Bone marrow aspirate smear · image size 250×250:
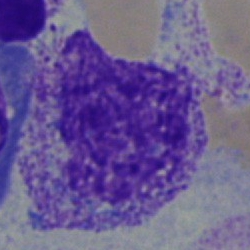
Morphological class: myelocyte.